Cell of interest centered in the field. Bone marrow smear.
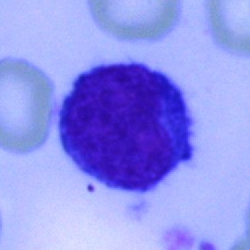 Specimen: bone marrow aspirate smear.
Cell: lymphocyte.
Lineage: lymphoid.